Bone marrow smear
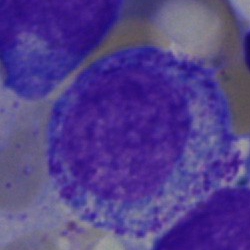This is a polymorphonuclear neutrophil.